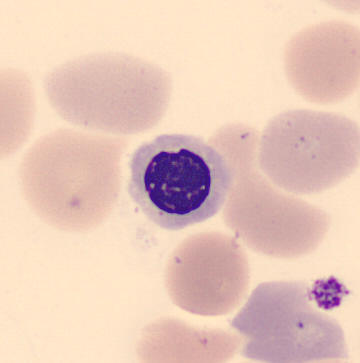 Acquisition: Peripheral blood smear.

Showing a nucleated red blood cell.